Peripheral blood smear: 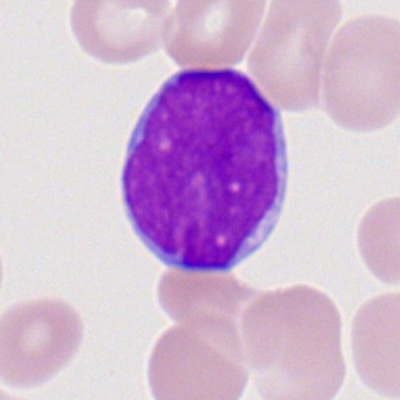 The cell shown is a myeloblast.